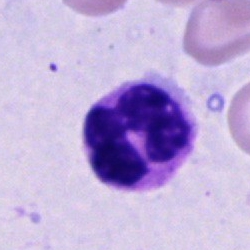

{"cell_type": "neutrophil (segmented)", "lineage": "myeloid"}